Bone marrow smear. Pappenheim-stained.
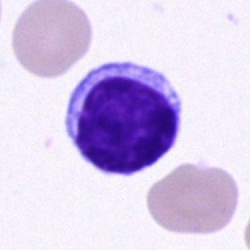Morphological class = lymphocyte.